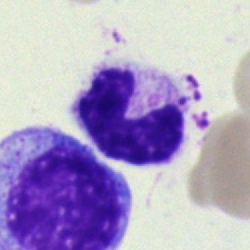
Morphological class — neutrophil (segmented).